40× objective, oil immersion. Bone marrow aspirate smear. MGG-stained: 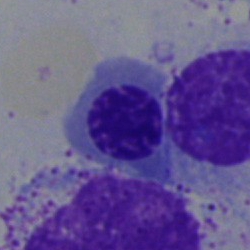 Q: What type of cell is this?
A: A normoblast.